Bone marrow smear; May-Grünwald-Giemsa stain; cell of interest centered in the field.
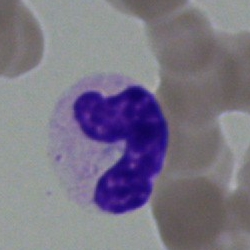

Cell = neutrophil (band).